May-Grünwald-Giemsa stain; bone marrow smear:
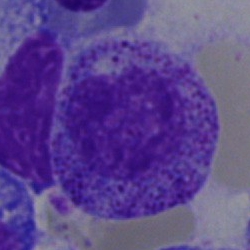 Cell: myelocyte.